Bone marrow aspirate smear:
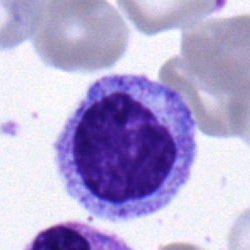Cell = myelocyte.